Bone marrow smear · MGG-stained
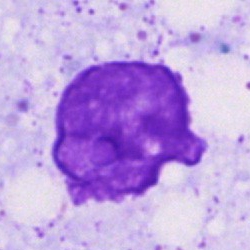
Morphology — artefact.